Peripheral blood smear; 400×400: 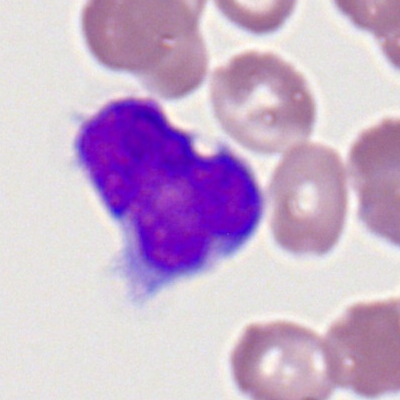Specimen: peripheral blood film.
Classification: lymphocyte.